Bone marrow smear
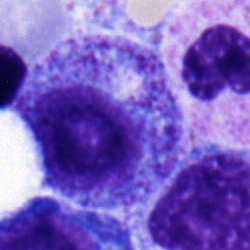
The cell shown is a myelocyte.